Bone marrow smear — 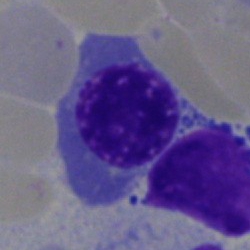Q: What is shown here?
A: It is an erythroblast.